Bone marrow aspirate smear — 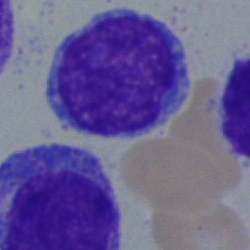

Impression → blast cell.